Bone marrow aspirate smear.
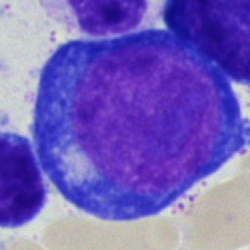
Q: What cell is this?
A: A pronormoblast.